May-Grünwald-Giemsa/Pappenheim stain; bone marrow smear:
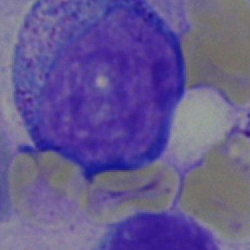

Cell = promyelocyte.